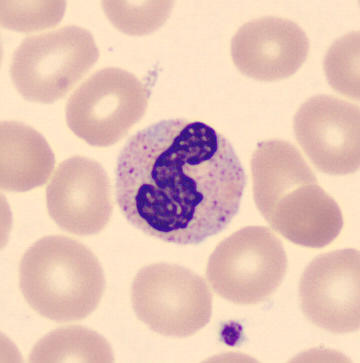

Preparation: Peripheral blood smear. Cell: polymorphonuclear neutrophil.